Cropped around one cell · Pappenheim-stained · bone marrow aspirate smear — 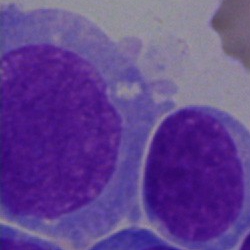
Classification = blast cell.